Bone marrow smear; brightfield microscopy, 40× oil immersion; 250×250
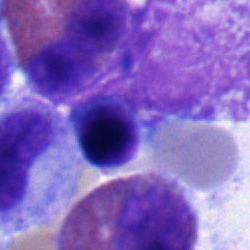
Classification = nucleated red cell.